Bone marrow smear.
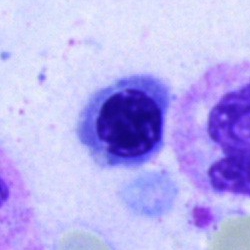

Q: What is shown here?
A: Erythroblast.